Bone marrow smear: 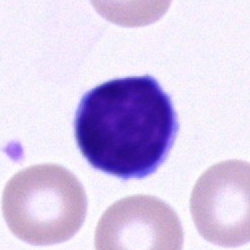

Morphology → lymphocyte.